Bone marrow aspirate smear: 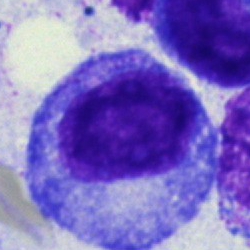Morphology consistent with a promyelocyte.